Bone marrow smear
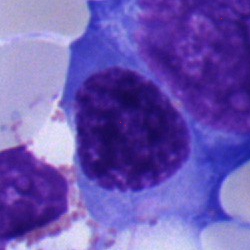

Morphology consistent with a nucleated red cell.